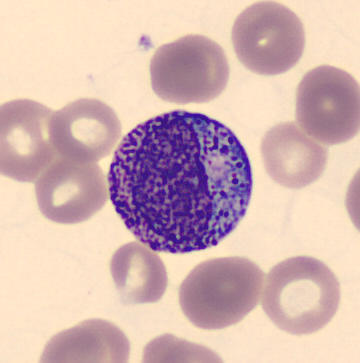This is a myelocyte.
Preparation: 360×363; imaged on a CellaVision DM96 analyser; peripheral blood smear.